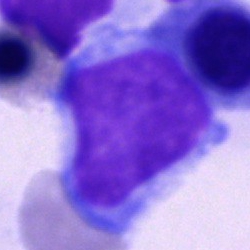This is a blast cell.